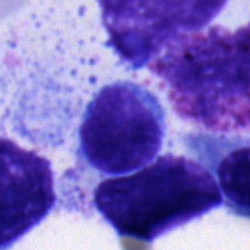Specimen: bone marrow aspirate smear.
Cell type: lymphocyte.
Lineage: lymphoid.